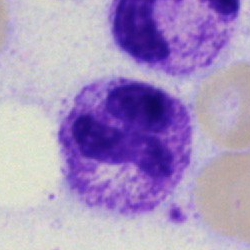A polymorphonuclear neutrophil.